Bone marrow aspirate smear · Pappenheim-stained
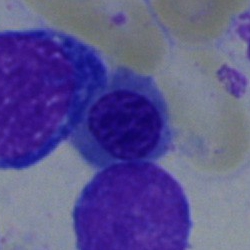 A normoblast.